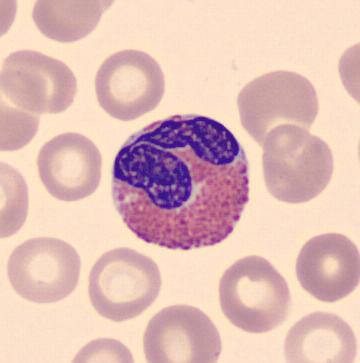Identified as an eosinophil.